Peripheral blood smear; 100× objective, oil immersion
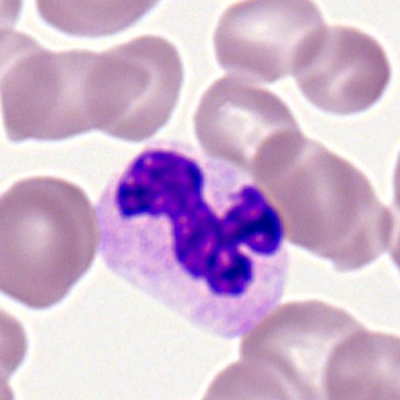Q: What is the morphological classification of this cell?
A: Neutrophil (segmented).